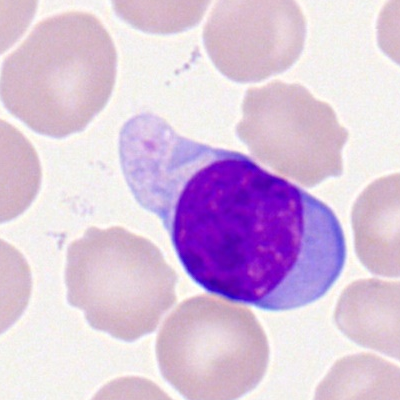A lymphocyte.